250 by 250 pixels · Pappenheim-stained · bone marrow aspirate smear
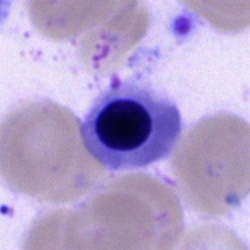 Specimen: bone marrow aspirate smear.
Cell type: erythroblast.